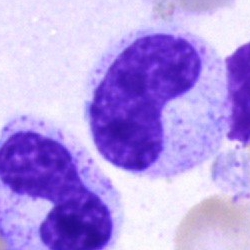Specimen: bone marrow aspirate smear.
Cell: metamyelocyte.
Lineage: myeloid.